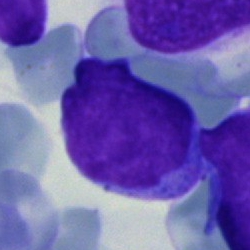Cell — blast cell.